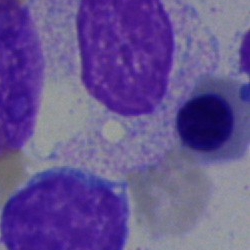Morphology → nucleated red blood cell.